Bone marrow smear — 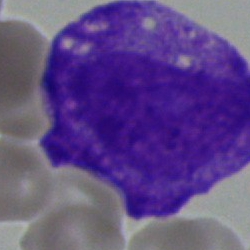Morphology — blast.